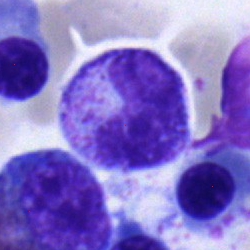

Showing a metamyelocyte.